Bone marrow aspirate smear; 250 by 250 pixels: 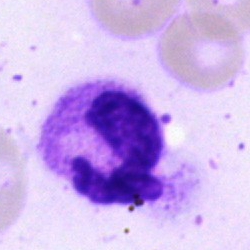Morphological class = segmented neutrophil.